Bone marrow aspirate smear:
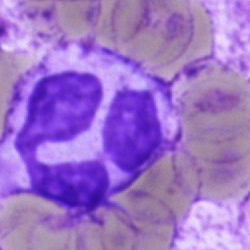 Specimen: bone marrow smear.
Morphological class: segmented neutrophil.
Lineage: myeloid.